Peripheral blood film — 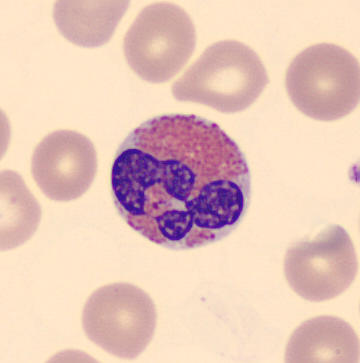 Showing an eosinophilic granulocyte.